Pappenheim-stained · bone marrow aspirate smear.
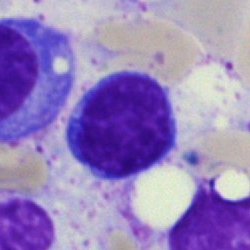

Morphology → lymphocyte.